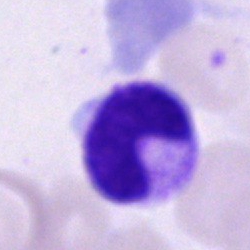{"cell_type": "band neutrophil", "lineage": "myeloid"}